Field centered on one cell · May-Grünwald-Giemsa/Pappenheim stain · bone marrow aspirate smear — 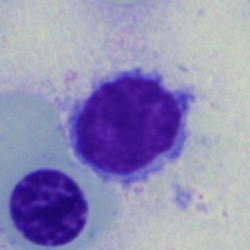 Cell at the center identified as a lymphocyte.